May-Grünwald-Giemsa stain; bone marrow aspirate smear:
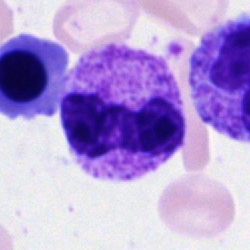
Specimen: bone marrow aspirate smear.
Classification: segmented neutrophil.